MGG-stained. Bone marrow smear:
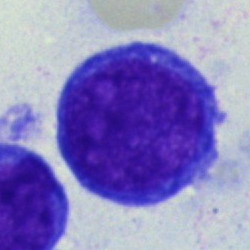 Specimen: bone marrow smear.
Classification: proerythroblast.
Lineage: erythroid.